Bone marrow smear; cropped around one cell; image size 250×250.
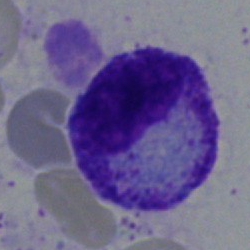Q: What is shown here?
A: It is a myelocyte.